Peripheral blood smear. Cropped around one cell
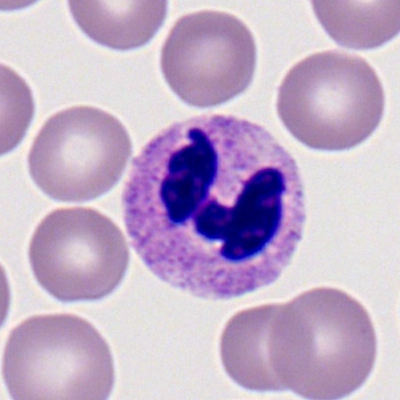 Showing a neutrophil (segmented).